Bone marrow aspirate smear:
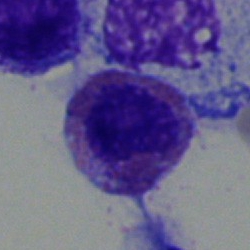

Eosinophilic granulocyte.